Bone marrow smear — 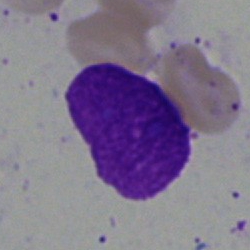
Q: What is shown here?
A: It is an artefact.